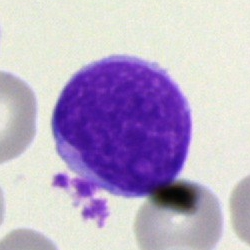

Bone marrow smear showing a blast.